MGG-stained · bone marrow aspirate smear.
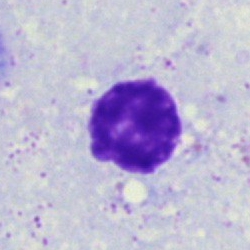 Artefact.